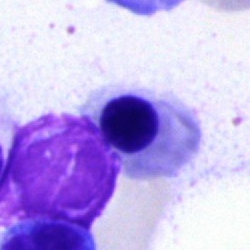 Morphology consistent with a nucleated red cell.